Bone marrow smear:
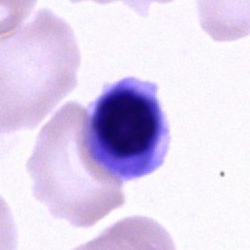
Morphology consistent with a nucleated red blood cell.